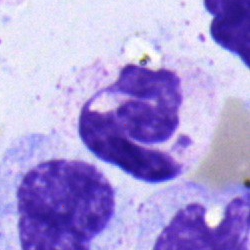Q: What type of cell is this?
A: This is a neutrophil (segmented).